Bone marrow smear: 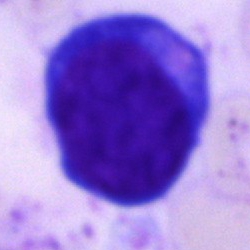Q: Which cell type is shown here?
A: It is a pronormoblast.